Bone marrow aspirate smear
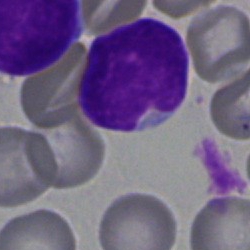This is a lymphocyte.